Bone marrow aspirate smear. 40× objective, oil immersion. Cell of interest centered in the field.
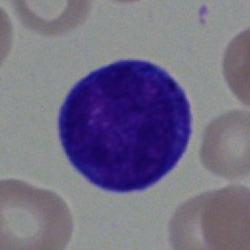 Q: What is shown here?
A: Blast.